Bone marrow aspirate smear; field centered on one cell — 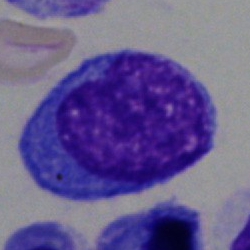Blast cell.